May-Grünwald-Giemsa/Pappenheim stain · bone marrow smear:
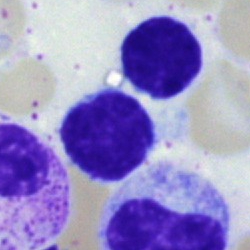Cell type: lymphocyte.